100× objective, oil immersion; peripheral blood film; Romanowsky stain:
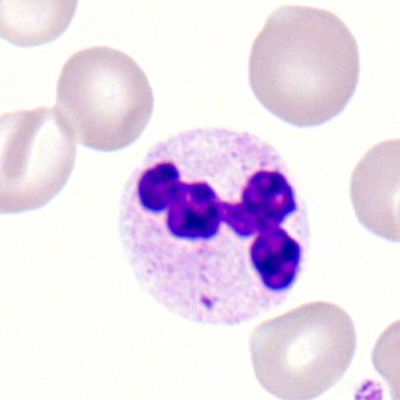Morphology — neutrophil (segmented).